Bone marrow smear. Single-cell crop. 40× objective, oil immersion: 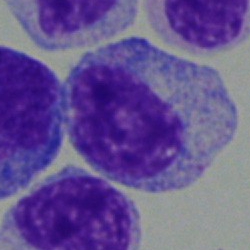A myelocyte.